Bone marrow aspirate smear: 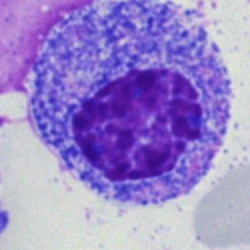
The cell type is promyelocyte.